Bone marrow smear.
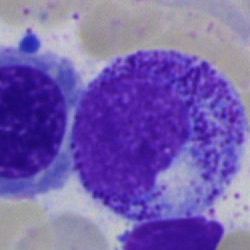Morphology — promyelocyte.